Bone marrow smear. 40× objective, oil immersion. Image size 250×250.
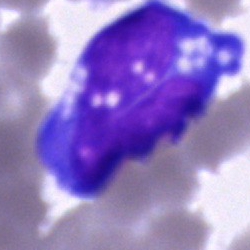Morphological class = blast.